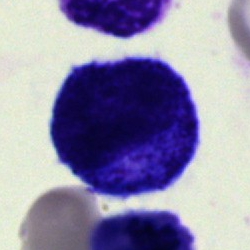

Q: What type of cell is this?
A: It is a promyelocyte.